Brightfield microscopy, 40× oil immersion. Bone marrow aspirate smear:
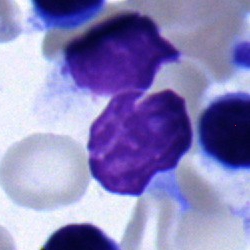
Lymphocyte.